Bone marrow aspirate smear — 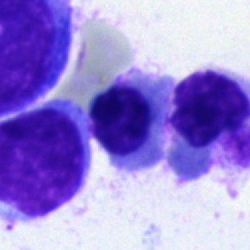
{"cell_type": "normoblast"}